Bone marrow smear
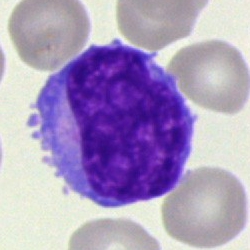Morphology consistent with a blast.